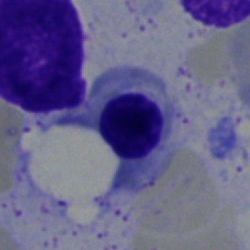
Bone marrow smear showing a nucleated red cell.